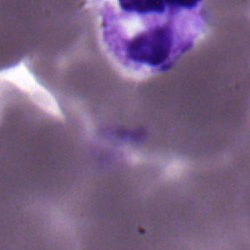Q: Identify the cell.
A: It is a segmented neutrophil.